Bone marrow smear: 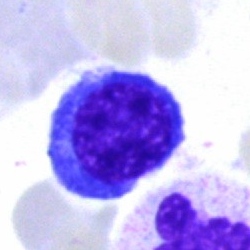
Erythroblast.